Bone marrow aspirate smear; cell of interest centered in the field:
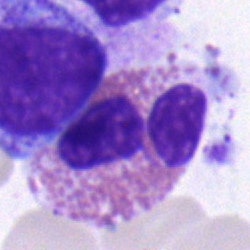Eosinophilic granulocyte.